Bone marrow aspirate smear:
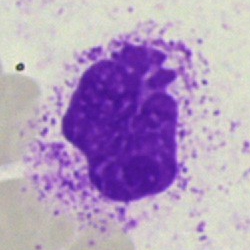

Showing an artefact.